Image size 250×250. Bone marrow smear. MGG-stained.
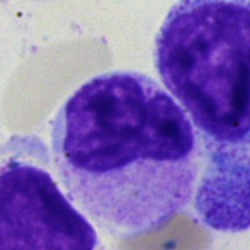
A metamyelocyte.